40× oil immersion. Bone marrow smear:
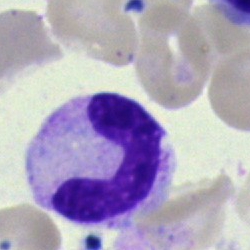

Morphological class — band neutrophil.